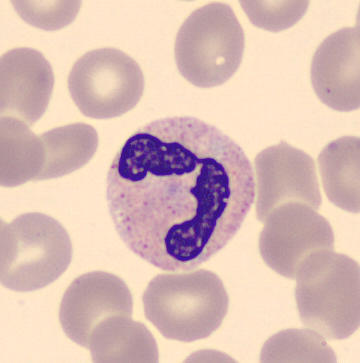 Acquisition: Peripheral blood film · CellaVision DM96.

Impression → polymorphonuclear neutrophil.